Bone marrow aspirate smear:
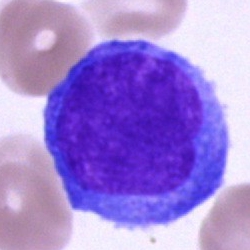 Morphology consistent with a blast.